M8 digital microscope (Precipoint), 100× oil immersion; peripheral blood smear; Romanowsky stain.
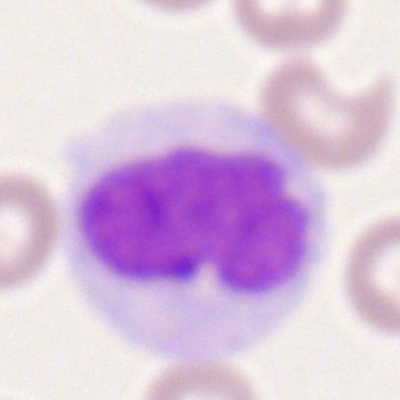Specimen: peripheral blood smear.
Cell: monocyte.